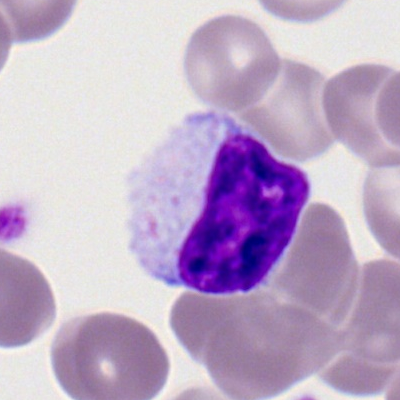
Showing a typical lymphocyte.